Bone marrow smear:
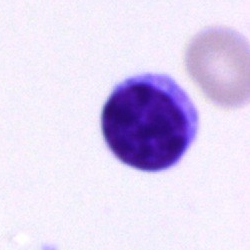 This is a lymphocyte.